Bone marrow aspirate smear:
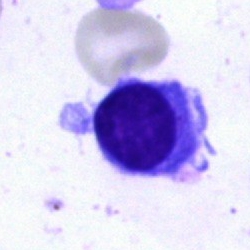 Classification — lymphocyte.